CellaVision DM96; peripheral blood film: 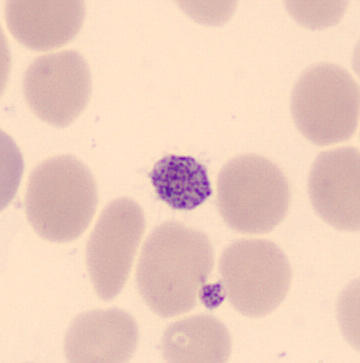Morphology → thrombocyte.